Bone marrow aspirate smear — 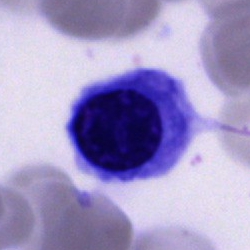A nucleated red cell.